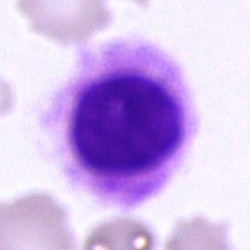

{"cell_type": "artefact"}